Bone marrow aspirate smear.
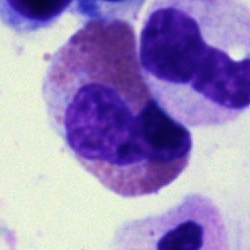 Cell at the center identified as an eosinophilic granulocyte.